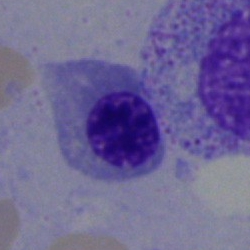
Impression — nucleated red cell.